Bone marrow smear — 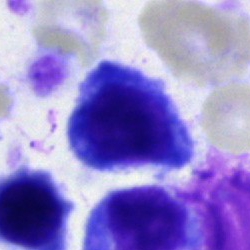
Cell type = nucleated red cell.